May-Grünwald-Giemsa stain. Bone marrow smear. Cell of interest centered in the field: 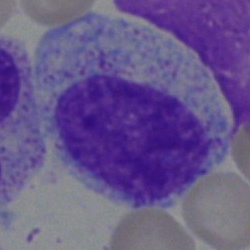

{"cell_type": "myelocyte"}